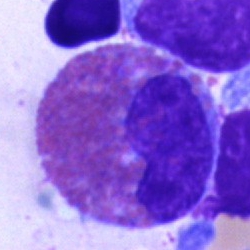 Bone marrow aspirate smear, cell at the center — eosinophil.